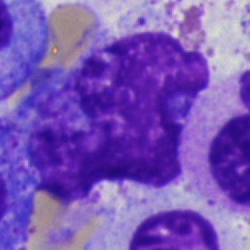
Cell type: artifact.